May-Grünwald-Giemsa stain. Bone marrow aspirate smear:
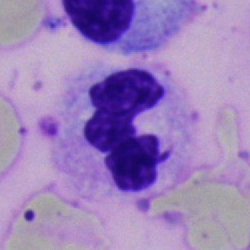 {"cell_type": "segmented neutrophil", "lineage": "myeloid"}